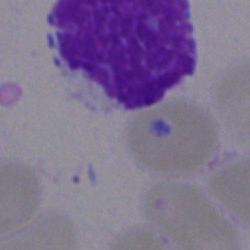Morphology consistent with an artifact.